Bone marrow smear · 250×250 px: 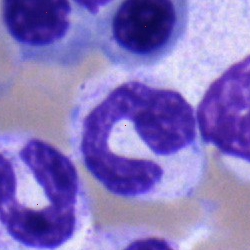
Showing a stab cell.